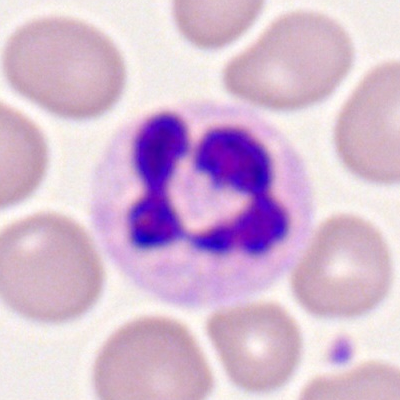 A segmented neutrophil.